Bone marrow smear:
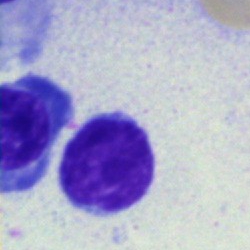

Specimen: bone marrow aspirate smear.
Cell type: lymphocyte.